Bone marrow aspirate smear. Image size 250×250:
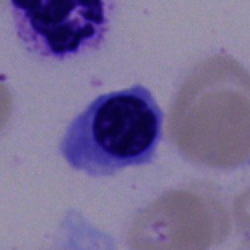

{"cell_type": "erythroblast", "lineage": "erythroid"}